Bone marrow aspirate smear · field centered on one cell — 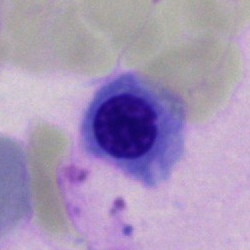

A nucleated red cell.